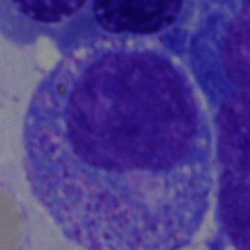

Specimen: bone marrow aspirate smear.
Cell: promyelocyte.